Cropped around one cell · bone marrow aspirate smear:
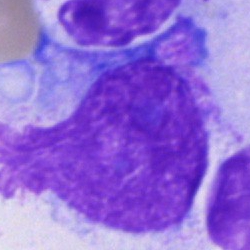Morphological class = artifact.